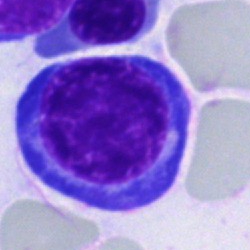 Morphology consistent with a normoblast.